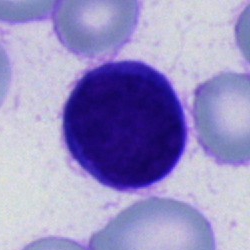

The morphological class is unidentifiable cell.